Bone marrow aspirate smear:
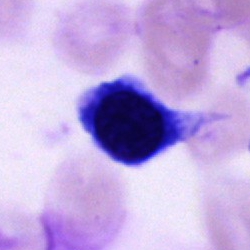
Impression → unidentifiable cell.